Bone marrow smear; 40× objective, oil immersion — 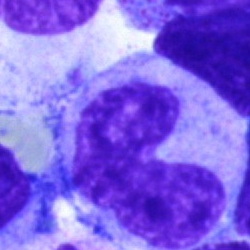Morphology → stab cell.